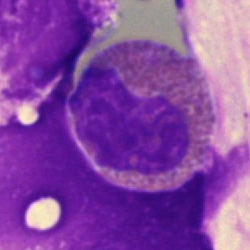
The cell is eosinophilic granulocyte.